Bone marrow aspirate smear:
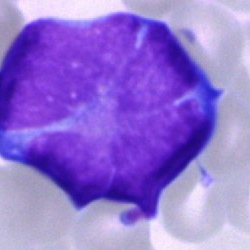

{"cell_type": "blast cell"}